Bone marrow smear.
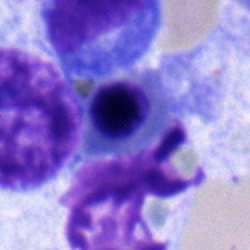 Specimen: bone marrow aspirate smear.
Cell: nucleated red blood cell.
Lineage: erythroid.